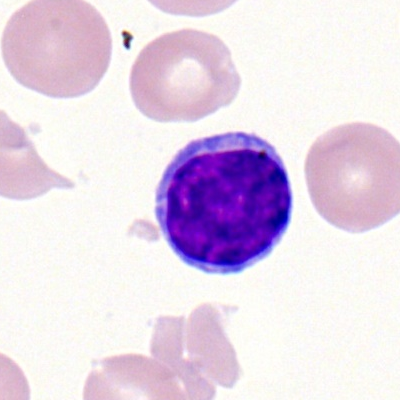Peripheral blood smear showing a typical lymphocyte.